Field centered on one cell. 250 by 250 pixels. Bone marrow smear.
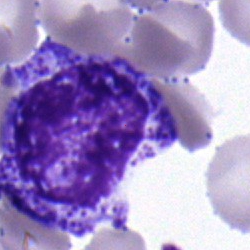

Myelocyte.